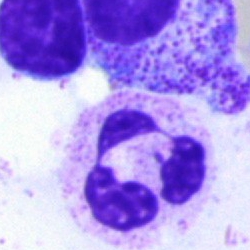
A polymorphonuclear neutrophil on a bone marrow smear.